Bone marrow smear: 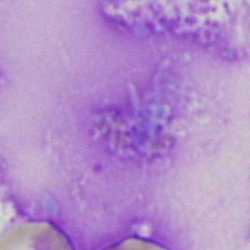Q: What is shown here?
A: Artefact.